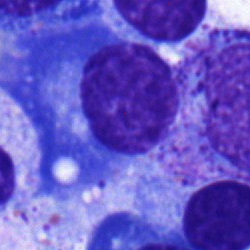

Cell = plasmacyte.